Brightfield, 40× oil-immersion objective. Bone marrow aspirate smear.
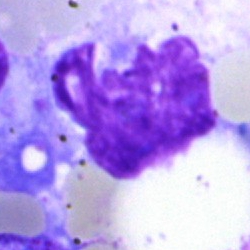 Q: What is shown here?
A: An artifact.